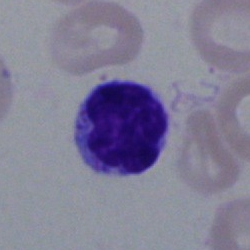

Specimen: bone marrow aspirate smear.
Classification: lymphocyte.
Lineage: lymphoid.